MGG-stained; single-cell crop; bone marrow aspirate smear.
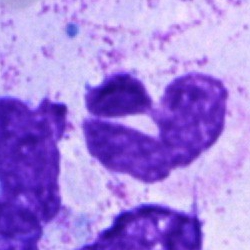

The cell is segmented neutrophil.